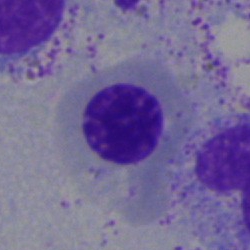

Morphology consistent with a nucleated red cell.